Bone marrow smear.
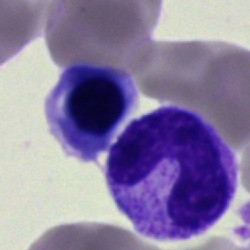

Morphological class = band neutrophil.